Bone marrow aspirate smear — 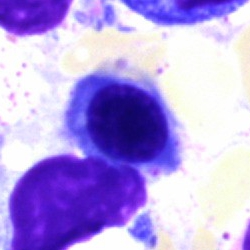
Q: Which cell type is shown here?
A: This is a nucleated red blood cell.